Bone marrow smear:
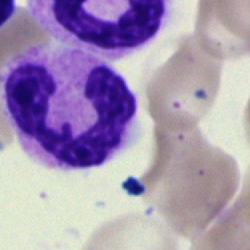 Morphological class: polymorphonuclear neutrophil.